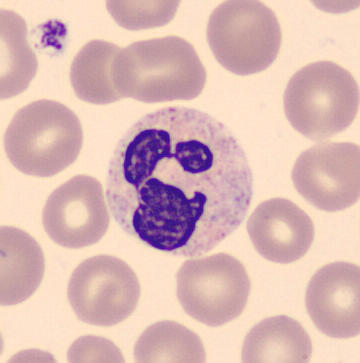 The morphological class is polymorphonuclear neutrophil.